Bone marrow smear — 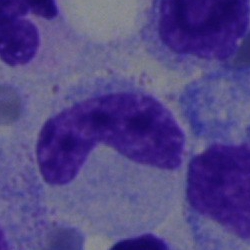 Band neutrophil.